100× oil immersion, 14.14 px/µm · peripheral blood film — 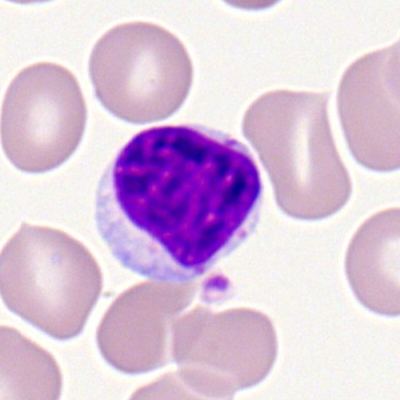 A lymphocyte.